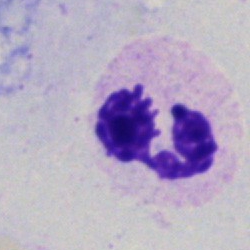
Neutrophil (segmented).